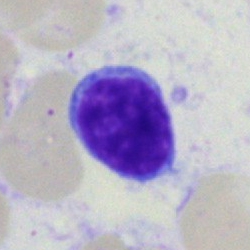 Cell type = lymphocyte.